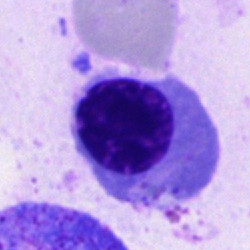 Morphology consistent with a normoblast.